Peripheral blood smear. Image size 400×400 — 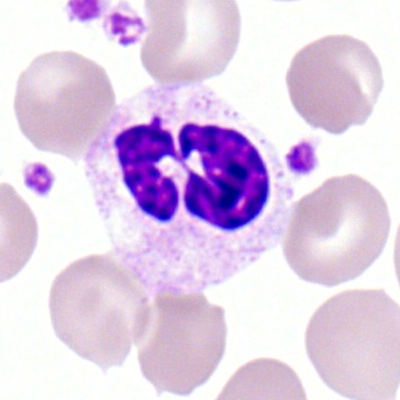

Classification — segmented neutrophil.